Brightfield microscopy, 40× oil immersion; bone marrow smear; cell of interest centered in the field.
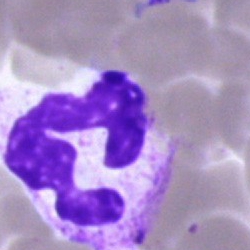 Segmented neutrophil.